Bone marrow aspirate smear.
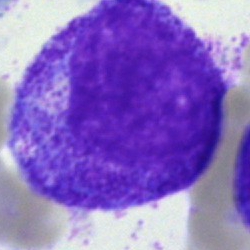The cell shown is a promyelocyte.